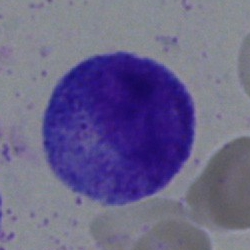 Q: What is shown here?
A: A progranulocyte.